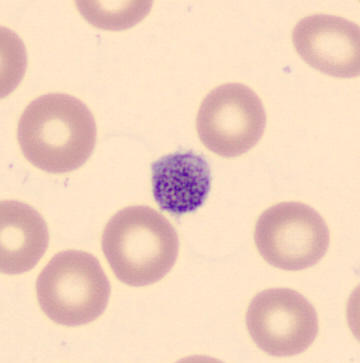
Specimen: peripheral blood smear.
Morphological class: thrombocyte.

Preparation: CellaVision DM96 digital cell image; 360×363.